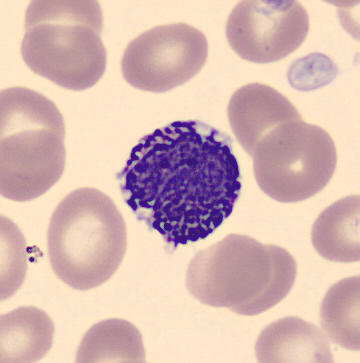{"cell_type": "basophilic granulocyte", "lineage": "myeloid"}

Preparation: Peripheral blood film.